Bone marrow aspirate smear · 40× oil immersion · 250×250 px: 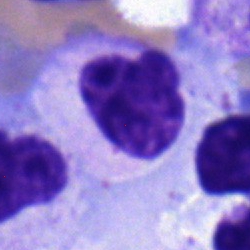Cell type — myelocyte.